250 by 250 pixels. Bone marrow aspirate smear. May-Grünwald-Giemsa stain.
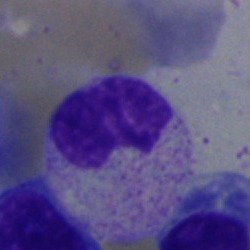Specimen: bone marrow aspirate smear.
Morphological class: metamyelocyte.